Bone marrow smear:
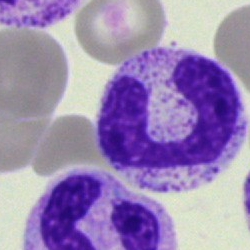 Classification = band neutrophil.